Bone marrow smear:
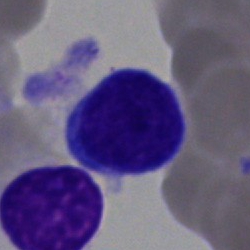 Cell type — lymphocyte.